Pappenheim-stained. Bone marrow aspirate smear. 40× objective, oil immersion — 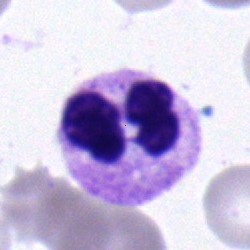
Segmented neutrophil.